Bone marrow smear. 250×250 px. Brightfield microscopy, 40× oil immersion.
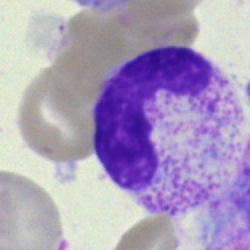Cell type: band-form neutrophil.